Bone marrow smear
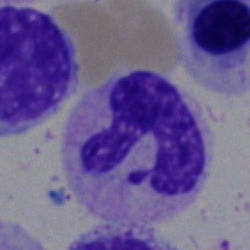

{"cell_type": "neutrophil (segmented)"}